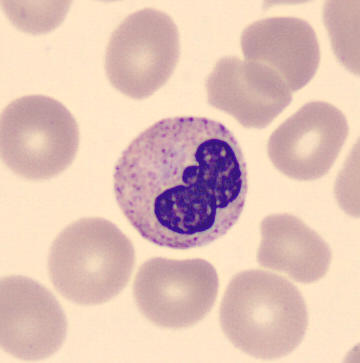 The classification is neutrophil (band).